Bone marrow smear:
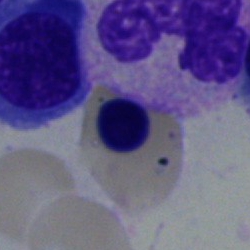

Showing a normoblast.